Bone marrow smear:
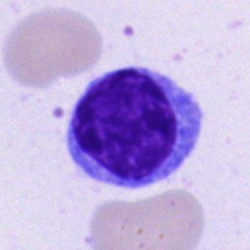This is a lymphocyte.